Bone marrow aspirate smear.
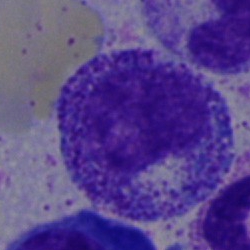
Morphological class: metamyelocyte.